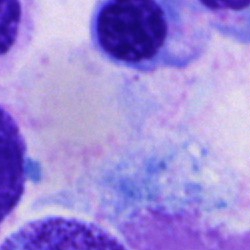Q: What is shown here?
A: This is an artifact.